Bone marrow aspirate smear.
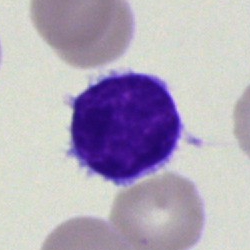
{"cell_type": "lymphocyte"}